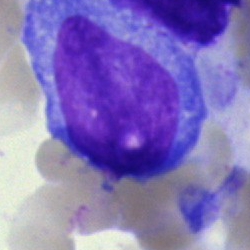
Morphology consistent with a blast cell.